Bone marrow smear.
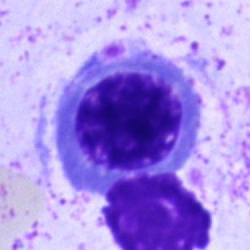Nucleated red cell.